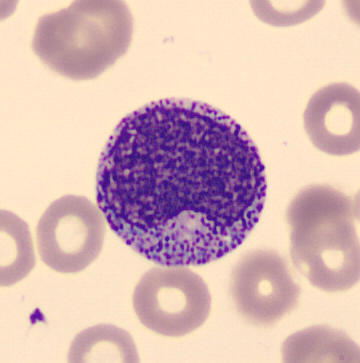 Promyelocyte.